Cell of interest centered in the field · bone marrow smear: 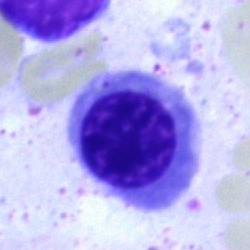Morphology consistent with a nucleated red cell.